Bone marrow aspirate smear · MGG-stained — 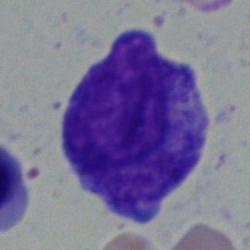The classification is myelocyte.